Bone marrow aspirate smear. Cropped around one cell. May-Grünwald-Giemsa/Pappenheim stain — 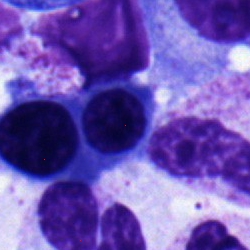Cell: nucleated red blood cell.